Bone marrow aspirate smear.
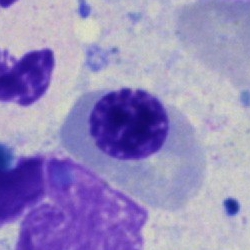 Cell — nucleated red cell.